Cell of interest centered in the field. Pappenheim-stained. Bone marrow smear.
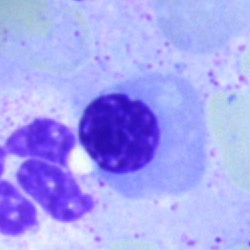

This is a normoblast.